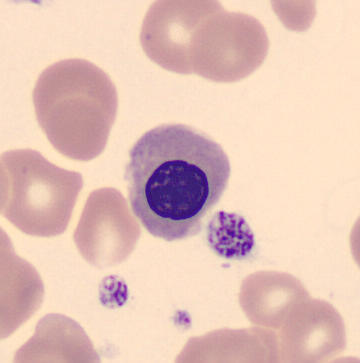Morphological class = normoblast.